May-Grünwald-Giemsa stain. Bone marrow aspirate smear. 40× oil immersion:
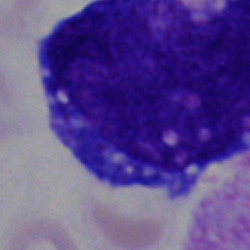

A blast cell.